Bone marrow aspirate smear: 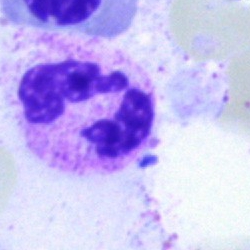Specimen: bone marrow smear.
Morphological class: polymorphonuclear neutrophil.
Lineage: myeloid.